Bone marrow aspirate smear. 40× oil immersion — 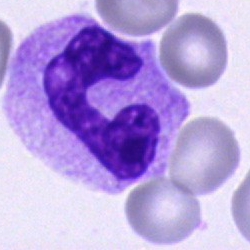

Cell type: band neutrophil.